Bone marrow smear:
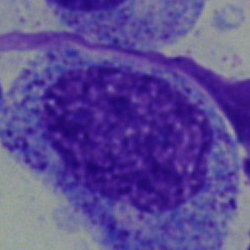 This is a progranulocyte.